Bone marrow aspirate smear — 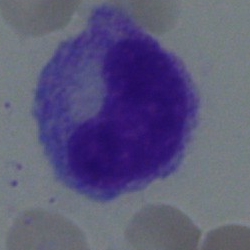This is a metamyelocyte.